250×250 · bone marrow aspirate smear:
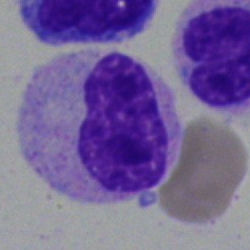 Impression → blast.